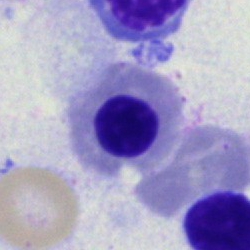
Cell: normoblast.